40× oil immersion · MGG-stained · bone marrow smear
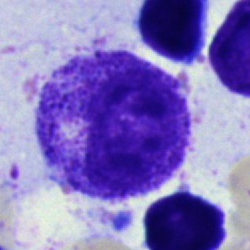

Q: What is shown here?
A: Progranulocyte.